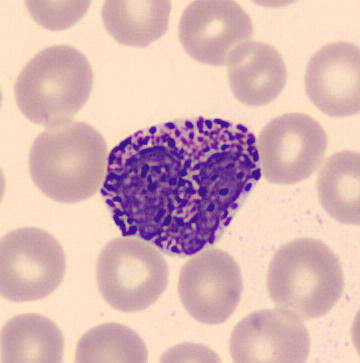A basophilic granulocyte.
Acquisition: Peripheral blood film.